Single-cell crop; bone marrow smear; MGG-stained
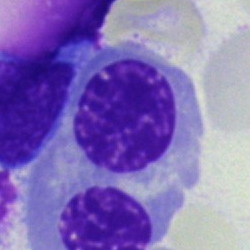Cell = nucleated red blood cell.